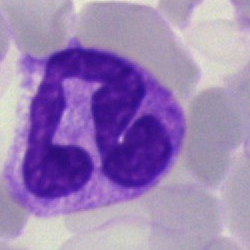Specimen: bone marrow smear.
Morphological class: segmented neutrophil.
Lineage: myeloid.